Bone marrow smear:
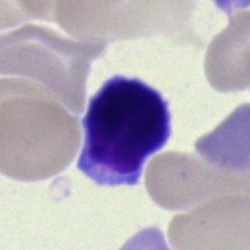 Morphology consistent with a lymphocyte.